Brightfield, 40× oil-immersion objective. May-Grünwald-Giemsa stain. Bone marrow smear — 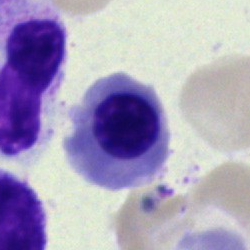Impression — nucleated red blood cell.